Bone marrow smear; 40× objective, oil immersion
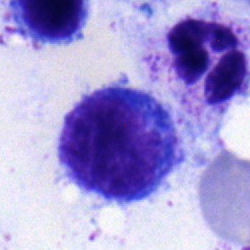Blast.